Bone marrow smear; Pappenheim-stained: 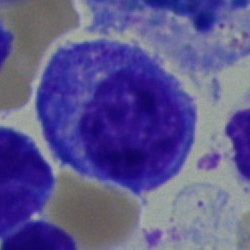

A plasmacyte.